400 by 400 pixels · peripheral blood smear:
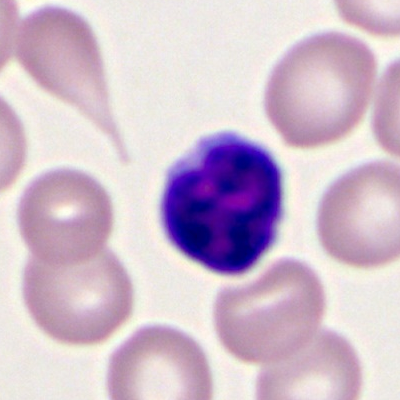

Q: What is shown here?
A: A typical lymphocyte.